Bone marrow smear · image size 250×250:
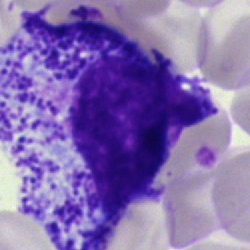

This is a progranulocyte.